Bone marrow aspirate smear — 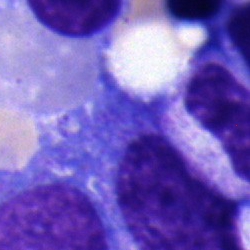The classification is myelocyte.